Bone marrow smear.
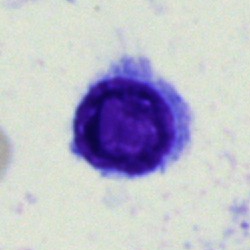Q: Identify the cell.
A: Lymphocyte.